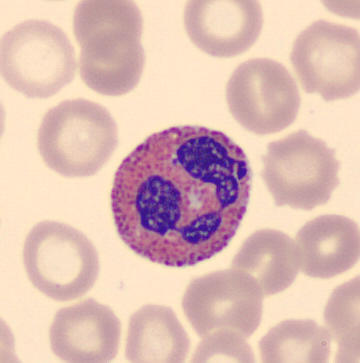360×363 · peripheral blood film.

Showing an eosinophilic granulocyte.